Bone marrow aspirate smear · single-cell crop
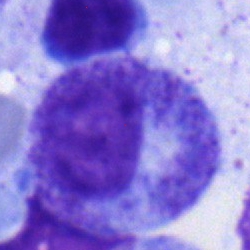 Classification — myelocyte.